Bone marrow smear
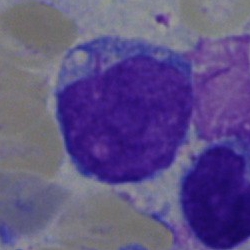Specimen: bone marrow smear.
Morphological class: blast.